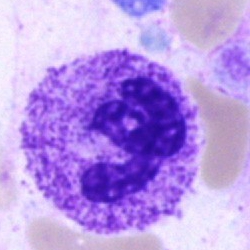
Cell at the center identified as a polymorphonuclear neutrophil.